Peripheral blood film — 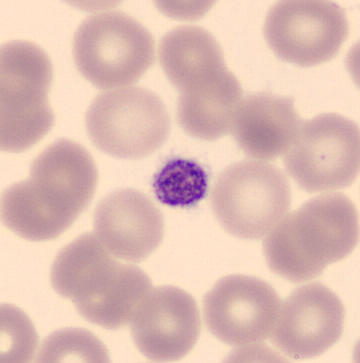The morphological class is platelet.